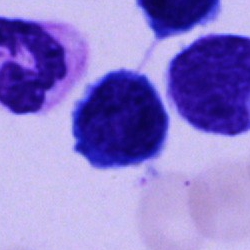 Cell = lymphocyte.